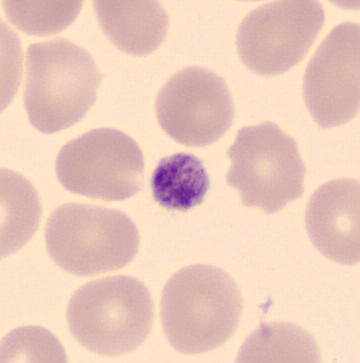Classification: thrombocyte.

May-Grünwald-Giemsa-stained. Automated cell imaging (CellaVision DM96). Peripheral blood film.